Bone marrow smear.
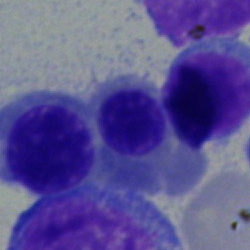
The cell is normoblast.